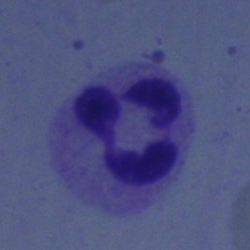
Segmented neutrophil.